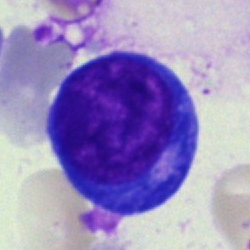
Showing a pronormoblast.